Bone marrow aspirate smear
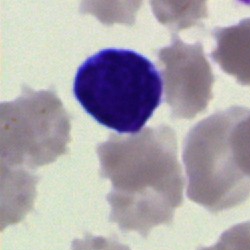 Impression — artefact.